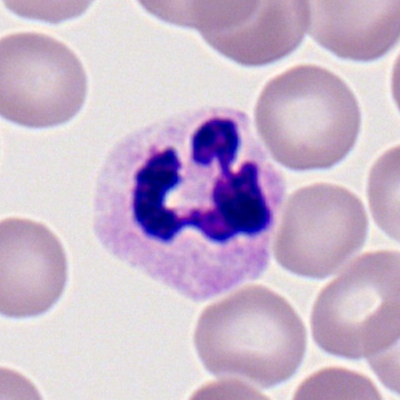
Q: What cell is this?
A: A neutrophil (segmented).